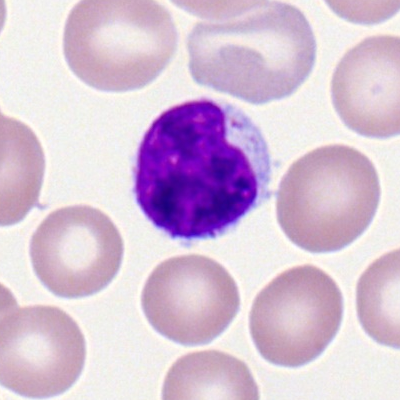 Classification — typical lymphocyte.